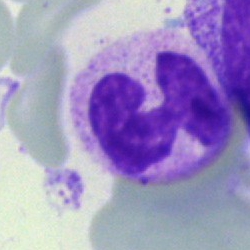 Classification: segmented neutrophil.